Bone marrow smear; 250 by 250 pixels; cropped around one cell: 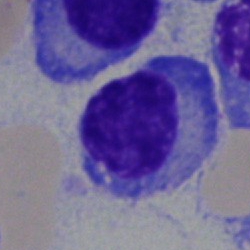 Morphological class = plasmacyte.